Single-cell crop; bone marrow aspirate smear; image size 250×250
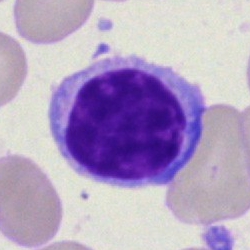
A lymphocyte.